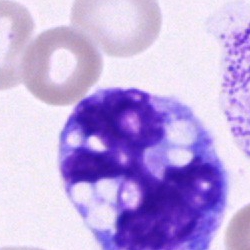

Morphology consistent with a monocyte.